Bone marrow smear
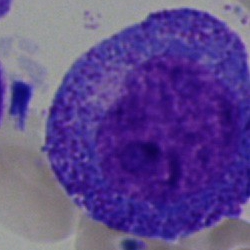
Classification — progranulocyte.